Brightfield, 40× oil-immersion objective · bone marrow smear
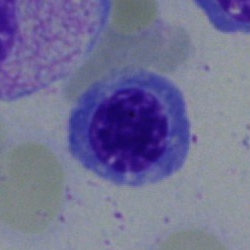

Specimen: bone marrow smear.
Cell: erythroblast.
Lineage: erythroid.